Bone marrow smear
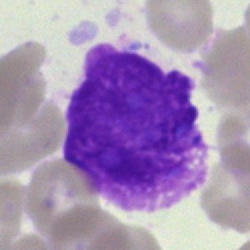 Specimen: bone marrow smear.
Morphological class: artifact.